Bone marrow aspirate smear; image size 250×250
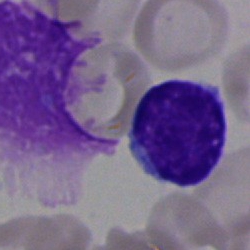
Q: What is the morphological classification of this cell?
A: Lymphocyte.